Bone marrow smear:
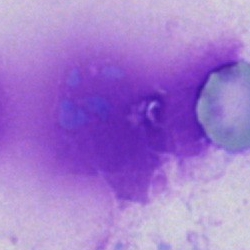 Morphology consistent with an artefact.